Bone marrow aspirate smear: 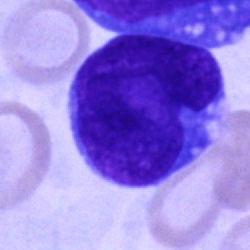 Morphological class = blast cell.